Bone marrow aspirate smear
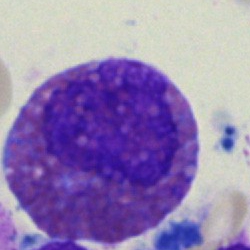

The classification is eosinophilic granulocyte.